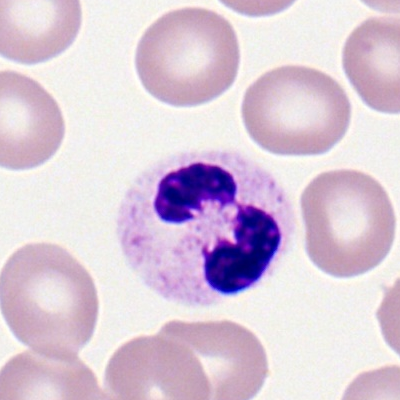

Showing a segmented neutrophil.